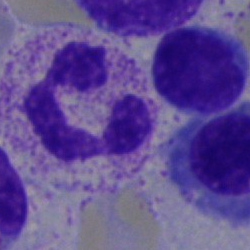

The classification is segmented neutrophil.